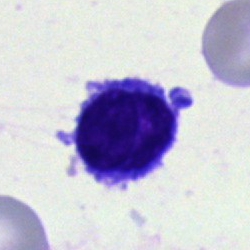 Single-cell crop from a bone marrow smear: lymphocyte.